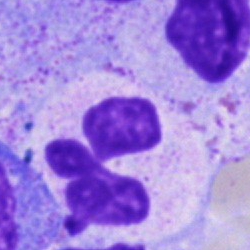Q: What is shown here?
A: Neutrophil (segmented).